Bone marrow smear.
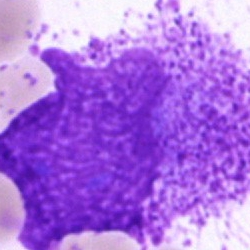The cell shown is an artifact.